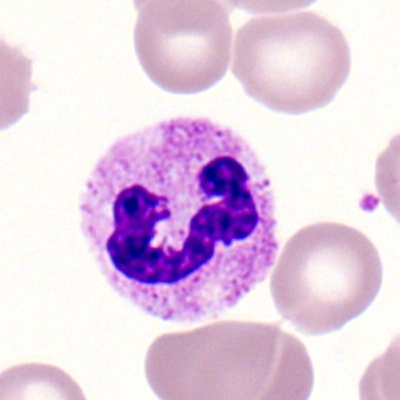 Segmented neutrophil.